Bone marrow smear
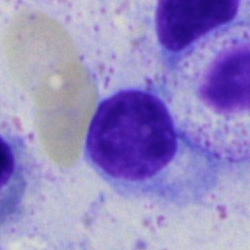
Morphology → lymphocyte.